Bone marrow aspirate smear; 40× oil immersion: 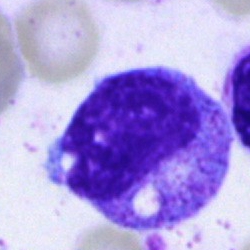
Morphology consistent with a myelocyte.